Image size 250×250. Bone marrow aspirate smear: 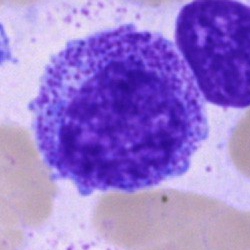

The morphological class is promyelocyte.